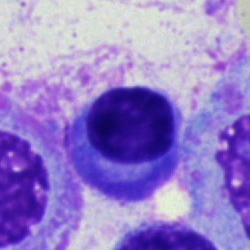 The morphological class is plasma cell.